Bone marrow aspirate smear.
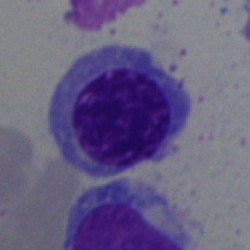

The cell shown is an erythroblast.